Bone marrow aspirate smear · 250×250.
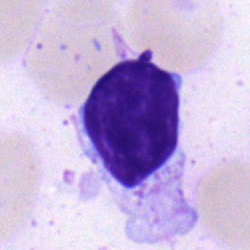

A lymphocyte.